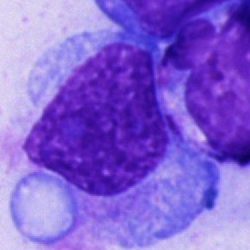 This is an unidentifiable cell.